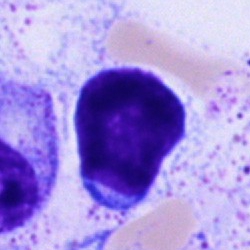 {"cell_type": "lymphocyte", "lineage": "lymphoid"}